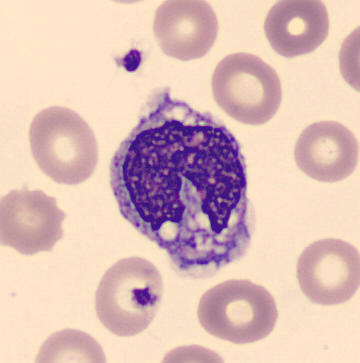

The cell shown is a monocyte.
Peripheral blood film · automated cell imaging (CellaVision DM96) · May Grünwald-Giemsa stain.